Bone marrow smear:
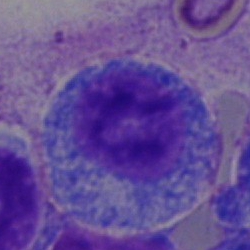
Q: Which cell type is shown here?
A: This is a progranulocyte.